Bone marrow smear: 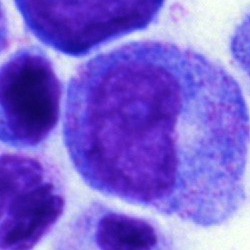 Specimen: bone marrow smear.
Classification: promyelocyte.